Bone marrow aspirate smear.
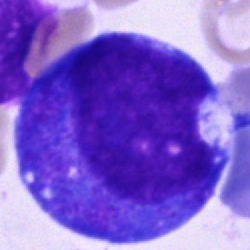Classification = promyelocyte.